MGG-stained. Bone marrow smear. Cropped around one cell: 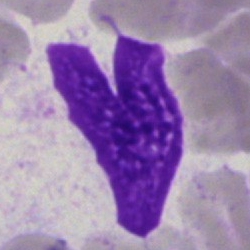An artefact.